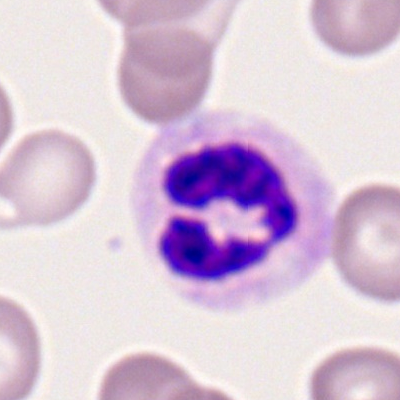

Peripheral blood smear showing a neutrophil (segmented).